May-Grünwald-Giemsa/Pappenheim stain; bone marrow aspirate smear
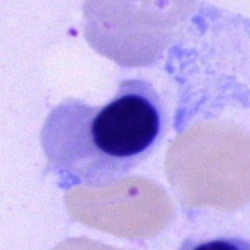 Specimen: bone marrow aspirate smear.
Classification: nucleated red blood cell.